Cropped around one cell; brightfield microscopy, 40× oil immersion; bone marrow smear:
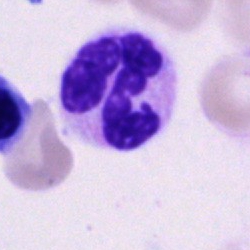 The cell shown is a segmented neutrophil.